Bone marrow smear — 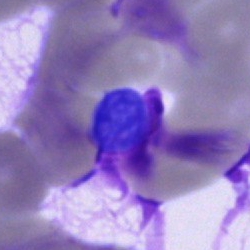Morphology consistent with an artifact.